Bone marrow aspirate smear. Cell of interest centered in the field.
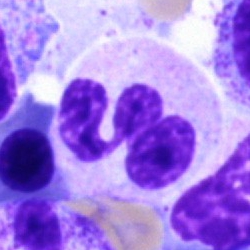 Showing a segmented neutrophil.